250×250 px. Bone marrow aspirate smear
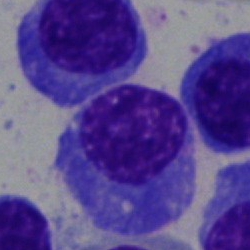 Q: What is the morphological classification of this cell?
A: Plasmacyte.